Bone marrow aspirate smear · cropped around one cell — 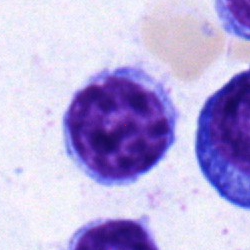
The cell is lymphocyte.